Peripheral blood film — 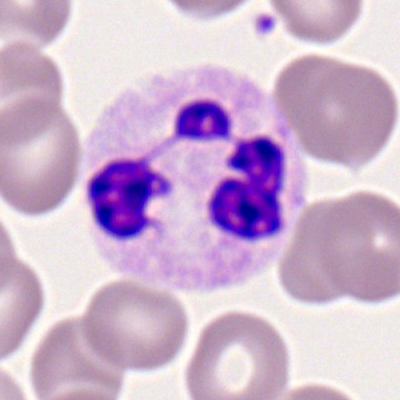
Showing a polymorphonuclear neutrophil.